Bone marrow smear.
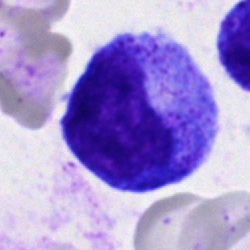 The cell shown is a promyelocyte.